250×250; brightfield, 40× oil-immersion objective; bone marrow aspirate smear.
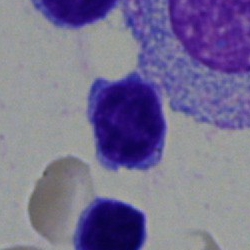Specimen: bone marrow smear.
Morphological class: lymphocyte.
Lineage: lymphoid.